Bone marrow aspirate smear; 40× oil immersion: 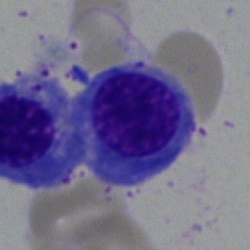

Impression → nucleated red cell.